250×250 px; bone marrow aspirate smear.
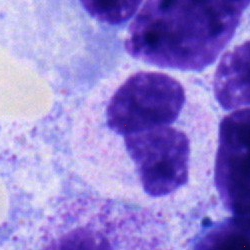
Polymorphonuclear neutrophil.